Bone marrow smear
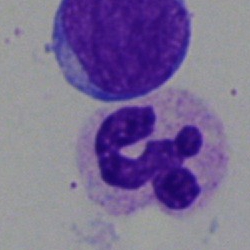

Specimen: bone marrow smear.
Cell type: neutrophil (segmented).
Lineage: myeloid.